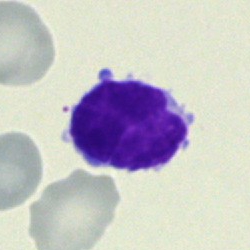

Cell type = lymphocyte.